Bone marrow aspirate smear: 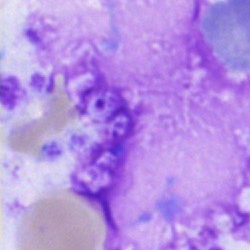Q: What is shown here?
A: It is an artefact.